Bone marrow aspirate smear. 250 by 250 pixels.
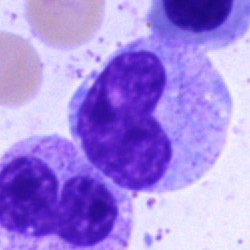
Morphological class = metamyelocyte.